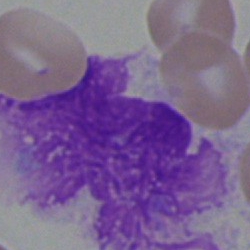

{"cell_type": "artefact"}